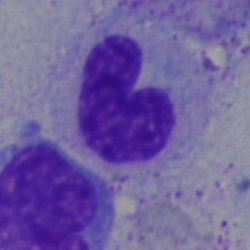 Classification: band neutrophil.